Bone marrow aspirate smear · cropped around one cell: 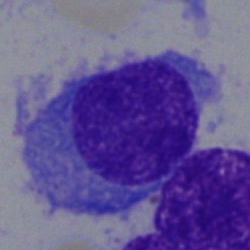 Showing a plasmacyte.